Peripheral blood film: 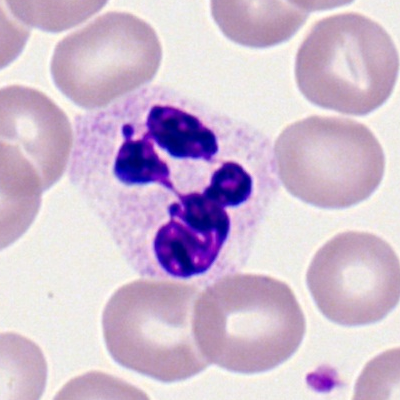

Classification: neutrophil (segmented).